Peripheral blood film: 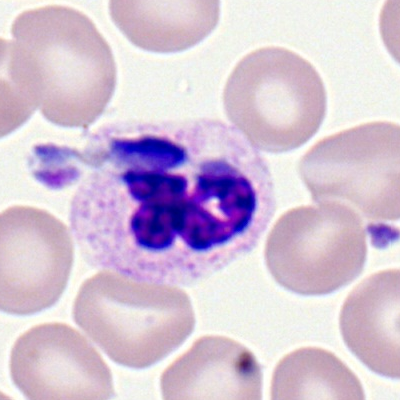

Cell type = segmented neutrophil.